Field centered on one cell. Bone marrow aspirate smear. Brightfield microscopy, 40× oil immersion:
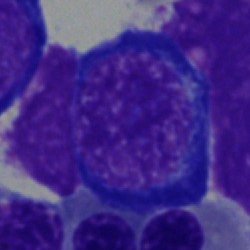Classification: nucleated red cell.